Field centered on one cell; bone marrow aspirate smear; 250×250 px:
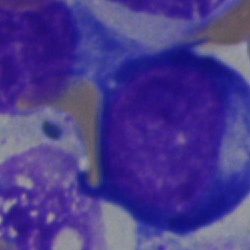

Cell type: pronormoblast.